Bone marrow smear:
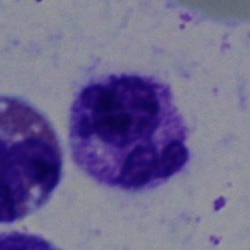
Cell type: neutrophil (segmented).